Bone marrow aspirate smear:
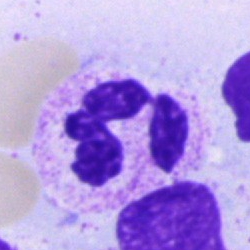Impression → neutrophil (segmented).